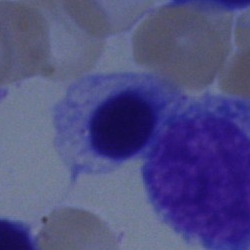Specimen: bone marrow smear.
Cell type: nucleated red cell.
Lineage: erythroid.